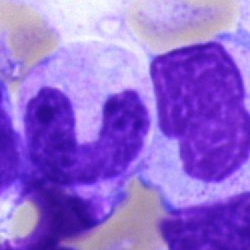Classification — band-form neutrophil.